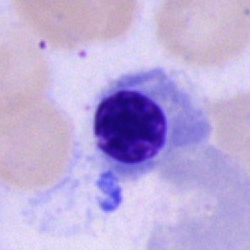This is a nucleated red blood cell.